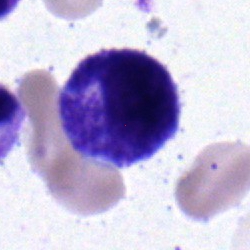Showing a myelocyte.